Bone marrow aspirate smear · MGG-stained: 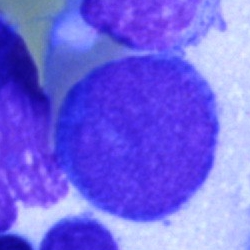 Specimen: bone marrow smear.
Cell: blast.